Bone marrow smear: 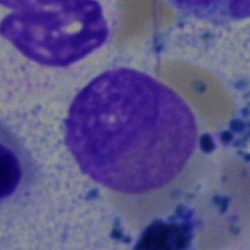Cell type = eosinophilic granulocyte.